Bone marrow smear — 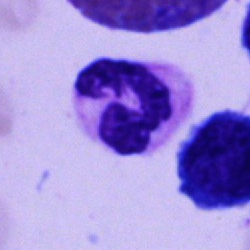

Q: What is shown here?
A: It is a segmented neutrophil.